Bone marrow smear.
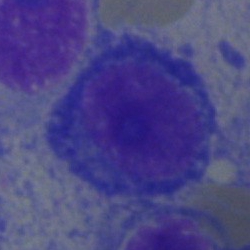
Specimen: bone marrow smear.
Cell: plasma cell.
Lineage: lymphoid.